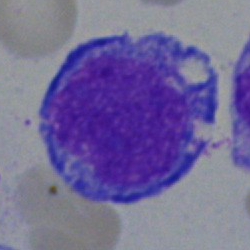

Bone marrow smear showing a blast cell.